Bone marrow aspirate smear
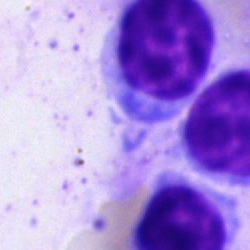Specimen: bone marrow aspirate smear.
Morphological class: lymphocyte.